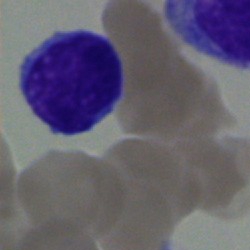Showing a lymphocyte.